250×250 px. Bone marrow aspirate smear. Field centered on one cell.
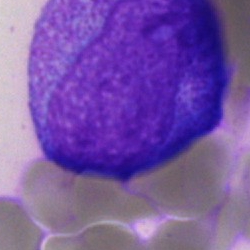

Specimen: bone marrow aspirate smear.
Cell type: promyelocyte.
Lineage: myeloid.